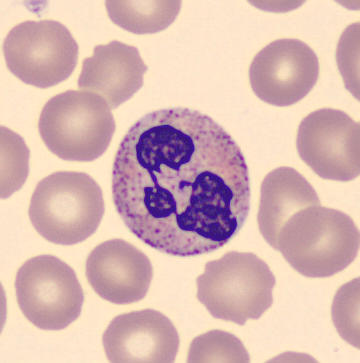Cell type: neutrophil (segmented). Peripheral blood smear.